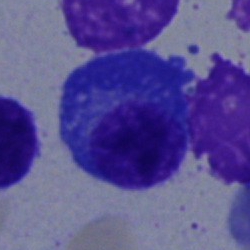 Classification — plasma cell.